Bone marrow smear · single-cell crop: 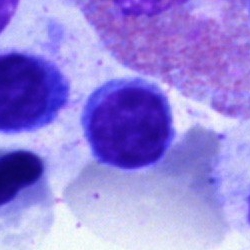
Showing a lymphocyte.